Bone marrow smear; May-Grünwald-Giemsa stain:
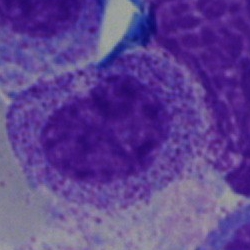Q: What cell is this?
A: It is a myelocyte.